Bone marrow smear
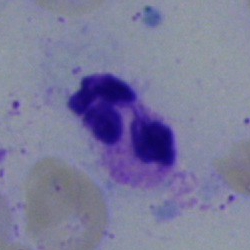

Impression → segmented neutrophil.